Brightfield microscopy, 40× oil immersion · bone marrow aspirate smear — 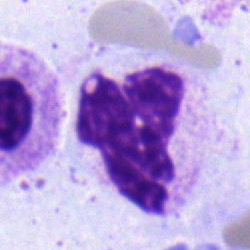
Morphology → polymorphonuclear neutrophil.